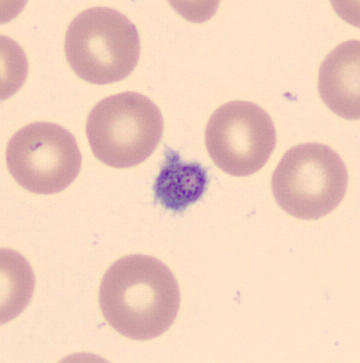

A platelet (thrombocyte).
Preparation: Peripheral blood film.